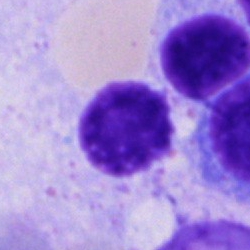

Specimen: bone marrow aspirate smear.
Cell: artefact.